Bone marrow smear · Pappenheim-stained:
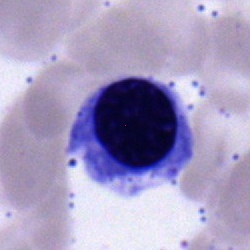Cell at the center identified as an erythroblast.